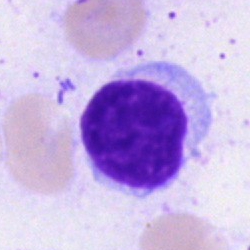Morphological class: lymphocyte.